Bone marrow smear; Pappenheim-stained: 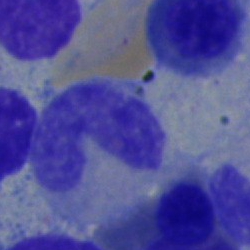

This is a band-form neutrophil.